Bone marrow aspirate smear.
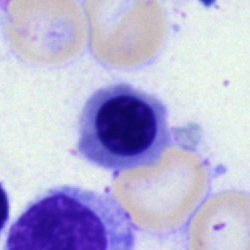
Cell type = nucleated red blood cell.